Bone marrow aspirate smear — 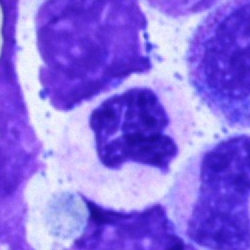
Specimen: bone marrow smear.
Morphological class: neutrophil (segmented).
Lineage: myeloid.